Bone marrow aspirate smear — 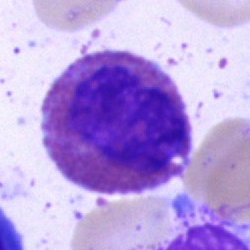

Morphological class: eosinophilic granulocyte.